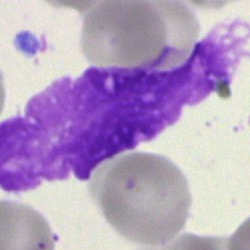Specimen: bone marrow smear.
Cell type: artefact.